Image size 250×250 · bone marrow smear.
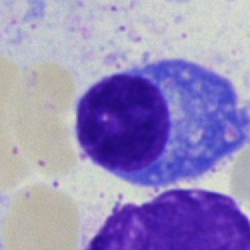 Classification: plasma cell.